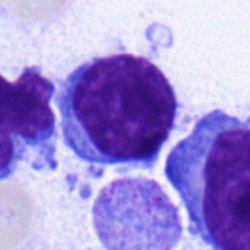
Morphology → lymphocyte.